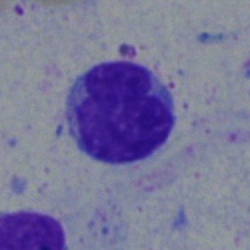 Specimen: bone marrow smear.
Morphological class: lymphocyte.